250×250; bone marrow smear — 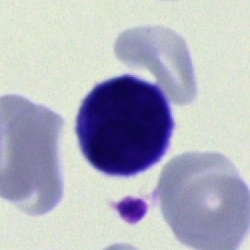

A lymphocyte.